Bone marrow smear · cropped around one cell · 40× objective, oil immersion: 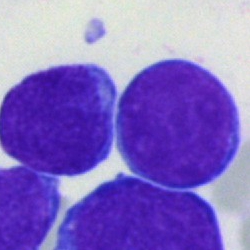Q: What type of cell is this?
A: This is a blast.